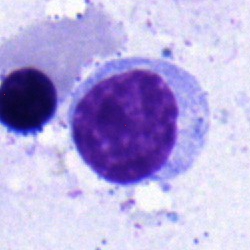 Q: Which cell type is shown here?
A: This is a lymphocyte.